Bone marrow aspirate smear.
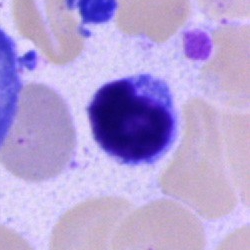
Specimen: bone marrow aspirate smear.
Morphological class: lymphocyte.